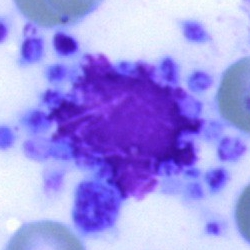Morphology → artefact.